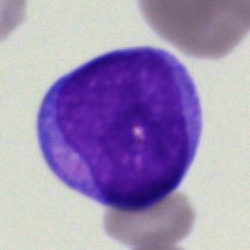

Q: Identify the cell.
A: Blast.